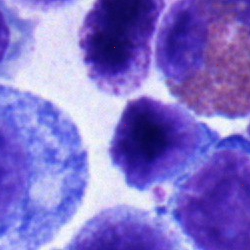Lymphocyte.